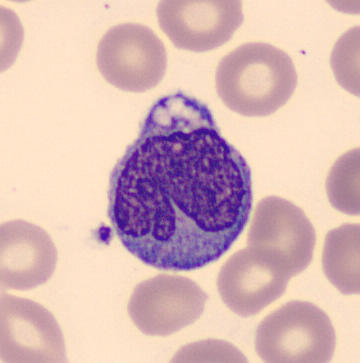Cell at the center identified as a monocyte.